Bone marrow aspirate smear; image size 250×250; single-cell crop.
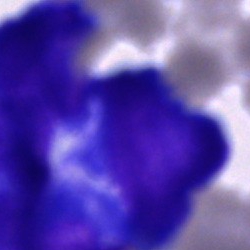

Morphology consistent with a blast.